Bone marrow smear.
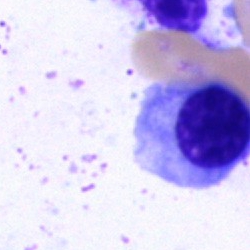Classification: nucleated red cell.